250×250 px · brightfield microscopy, 40× oil immersion · bone marrow smear
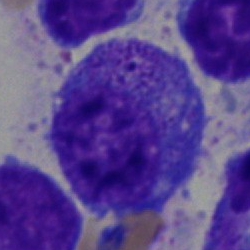Promyelocyte.